Pappenheim-stained · bone marrow aspirate smear · 250×250 px: 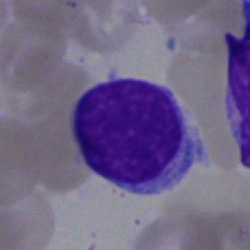
Cell type: lymphocyte.